Peripheral blood smear.
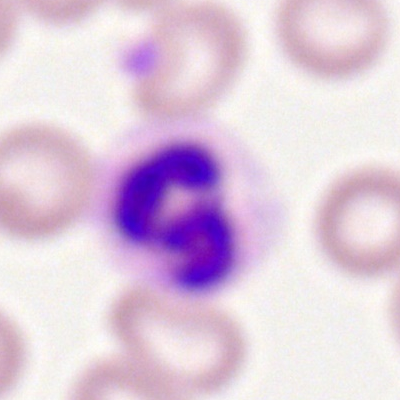

Polymorphonuclear neutrophil.